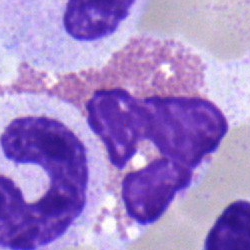
Q: Which cell type is shown here?
A: It is an eosinophilic granulocyte.